Bone marrow aspirate smear. Cell of interest centered in the field. Image size 250×250.
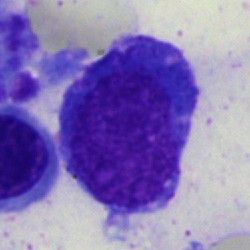
{"cell_type": "normoblast", "lineage": "erythroid"}